Peripheral blood smear: 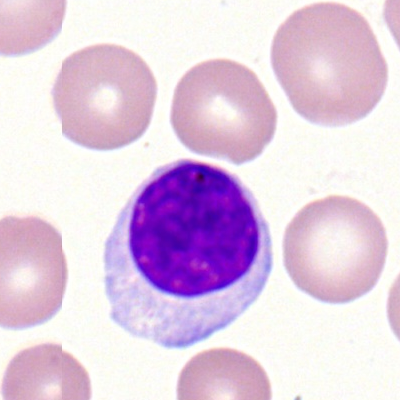Specimen: peripheral blood smear.
Classification: lymphocyte.
Lineage: lymphoid.